May-Grünwald-Giemsa stain. Bone marrow aspirate smear — 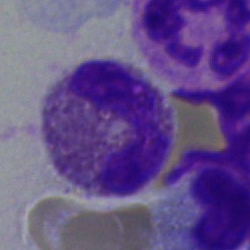

An eosinophilic granulocyte.